Bone marrow aspirate smear. Brightfield microscopy, 40× oil immersion. May-Grünwald-Giemsa stain — 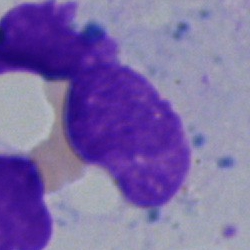 The morphological class is artifact.